40× oil immersion. Bone marrow smear. 250×250: 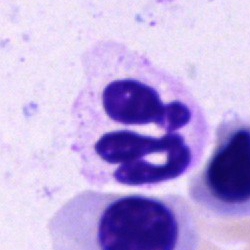Morphological class: neutrophil (segmented).